Bone marrow aspirate smear.
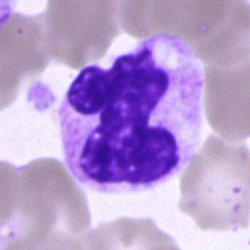A polymorphonuclear neutrophil.